Bone marrow aspirate smear
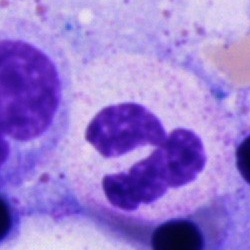Specimen: bone marrow aspirate smear.
Cell: neutrophil (segmented).
Lineage: myeloid.